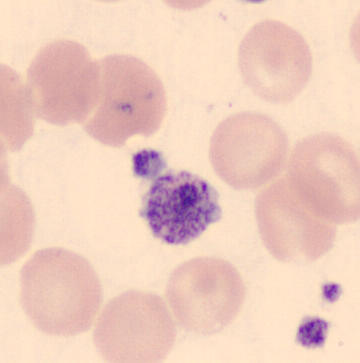

{"cell_type": "platelet"}
Preparation: May-Grünwald-Giemsa-stained · peripheral blood film.